Bone marrow aspirate smear. May-Grünwald-Giemsa stain. 250×250.
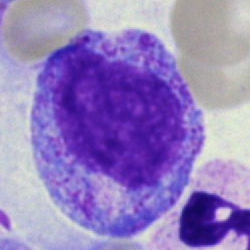 {"cell_type": "myelocyte"}